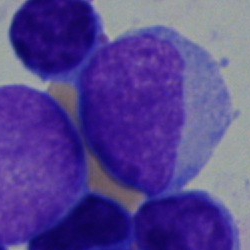

Bone marrow aspirate smear, cell at the center — blast.